May-Grünwald-Giemsa/Pappenheim stain; bone marrow aspirate smear:
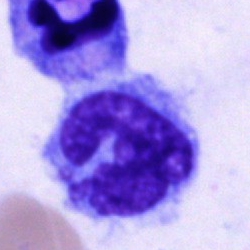
Cell — monocyte.